Cell of interest centered in the field; bone marrow smear — 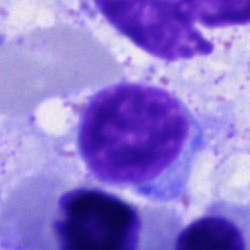 {"cell_type": "lymphocyte", "lineage": "lymphoid"}